Bone marrow smear: 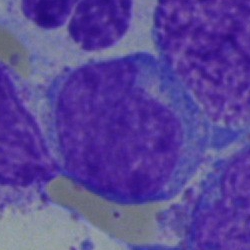
Cell: blast.